Bone marrow smear. 250×250. MGG-stained — 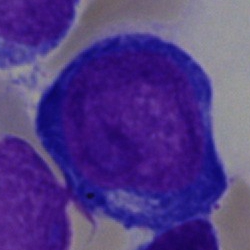

Morphology → proerythroblast.